Bone marrow smear.
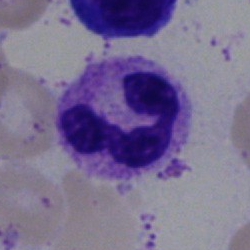
{"cell_type": "polymorphonuclear neutrophil", "lineage": "myeloid"}